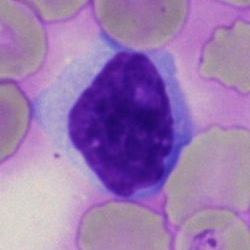Cell = lymphocyte.